250×250 px; bone marrow smear; 40× oil immersion — 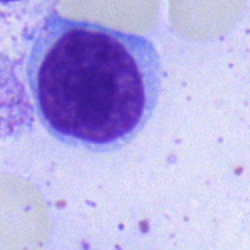 Morphology → lymphocyte.